May-Grünwald-Giemsa stain · bone marrow smear — 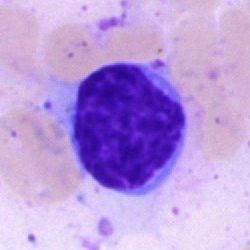 Q: Which cell type is shown here?
A: Lymphocyte.